Brightfield microscopy, 40× oil immersion. Cell of interest centered in the field. Bone marrow smear — 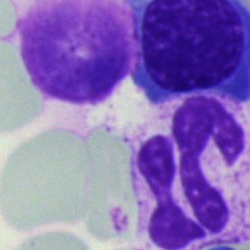The classification is polymorphonuclear neutrophil.